Brightfield, 100× oil-immersion objective; peripheral blood film:
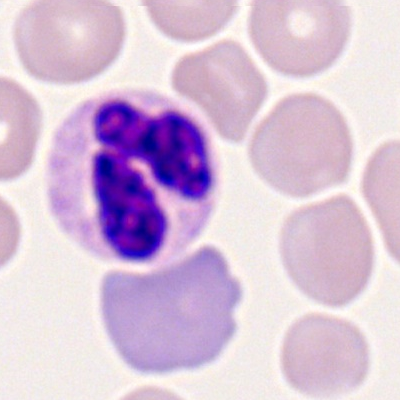Specimen: peripheral blood film.
Morphological class: neutrophil (segmented).